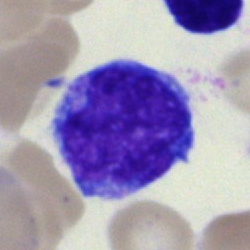Specimen: bone marrow aspirate smear.
Cell type: lymphocyte.
Lineage: lymphoid.